Bone marrow smear:
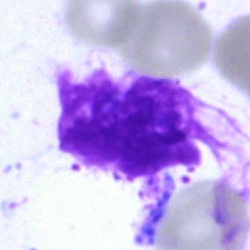
Morphology consistent with an artefact.